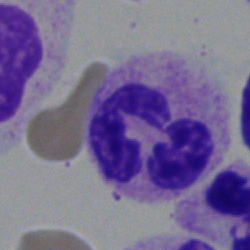Cell = neutrophil (segmented).